Bone marrow smear:
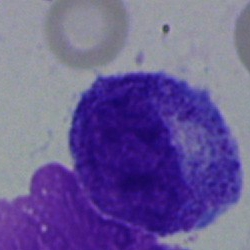
Morphological class: myelocyte.